Image size 250×250. Bone marrow aspirate smear — 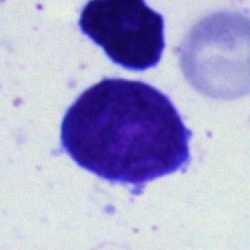
Q: What type of cell is this?
A: This is a lymphocyte.